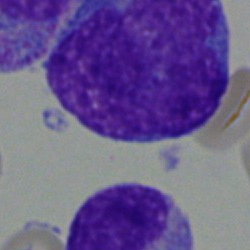

The cell is blast cell.